Brightfield microscopy, 40× oil immersion · bone marrow smear:
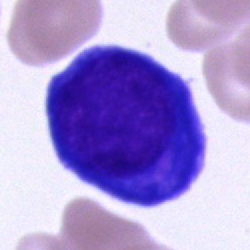Morphological class — nucleated red blood cell.